Cropped around one cell. Bone marrow smear. MGG-stained: 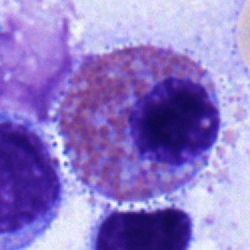

Morphological class: eosinophilic granulocyte.